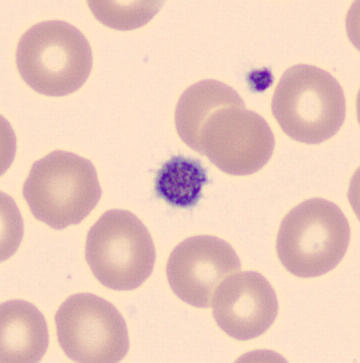 Peripheral blood film. Cell type — thrombocyte.